Image size 250×250; bone marrow aspirate smear
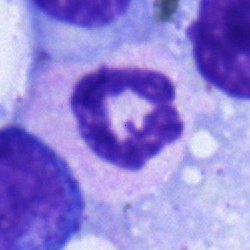 The morphological class is neutrophil (segmented).